Bone marrow smear:
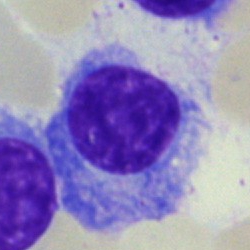{"cell_type": "plasmacyte", "lineage": "lymphoid"}